Field centered on one cell · bone marrow aspirate smear: 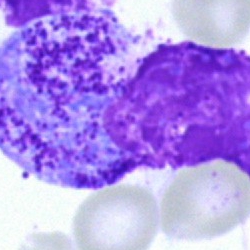

Classification: artefact.